Bone marrow aspirate smear:
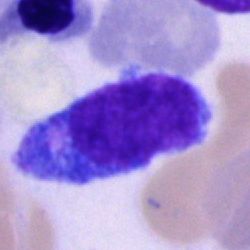Q: What is shown here?
A: Blast.